Bone marrow aspirate smear: 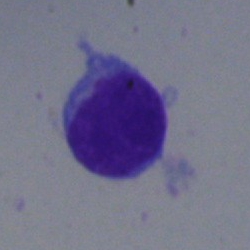

Specimen: bone marrow aspirate smear.
Cell type: lymphocyte.
Lineage: lymphoid.